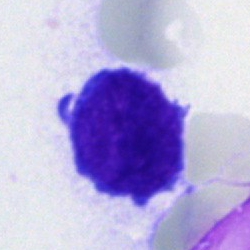
{"cell_type": "lymphocyte", "lineage": "lymphoid"}